250×250; bone marrow smear: 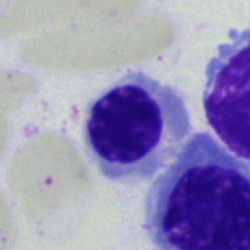 A nucleated red blood cell.